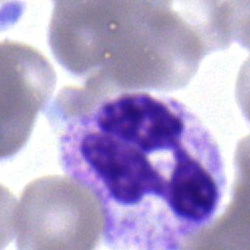

Cell type = neutrophil (segmented).